May-Grünwald-Giemsa stain; 40× objective, oil immersion; bone marrow smear:
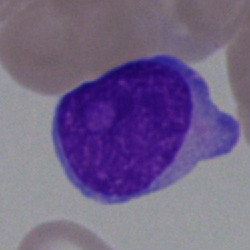
Q: Identify the cell.
A: It is a blast cell.